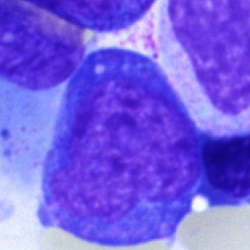 Classification = proerythroblast.